Bone marrow aspirate smear:
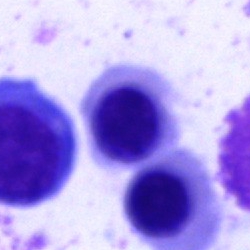

A nucleated red cell.